Field centered on one cell. Bone marrow aspirate smear — 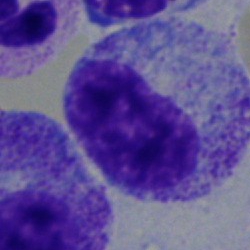 A myelocyte.